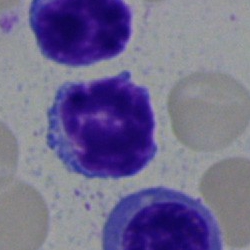 Morphology consistent with a lymphocyte.